Bone marrow aspirate smear · image size 250×250.
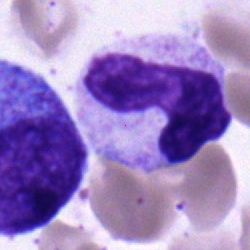
Q: What is the morphological classification of this cell?
A: A band-form neutrophil.